Bone marrow aspirate smear: 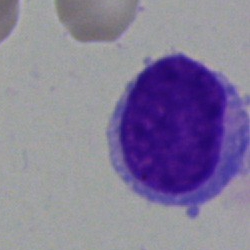 Morphological class = lymphocyte.